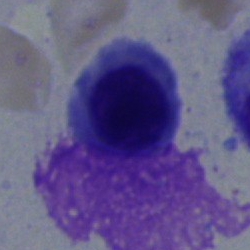

The morphological class is nucleated red blood cell.